Bone marrow aspirate smear. May-Grünwald-Giemsa stain. Brightfield, 40× oil-immersion objective:
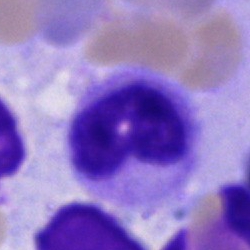
Classification — neutrophil (segmented).